Bone marrow smear.
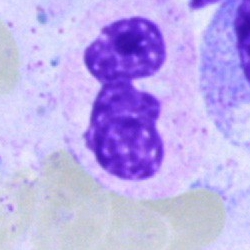
{"cell_type": "segmented neutrophil", "lineage": "myeloid"}